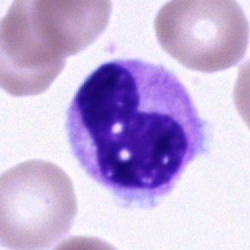

Specimen: bone marrow aspirate smear.
Morphological class: metamyelocyte.